Bone marrow smear · 250×250 · 40× objective, oil immersion
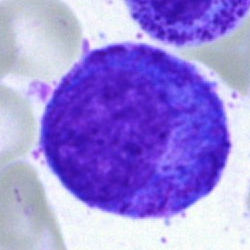Morphological class: promyelocyte.